Peripheral blood film. 360 by 363 pixels:
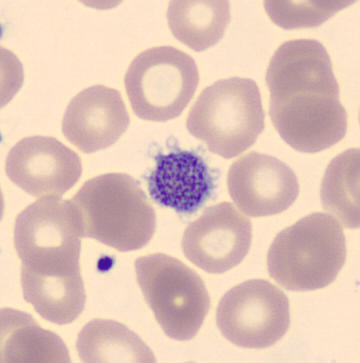

Showing a thrombocyte.